Bone marrow smear; 250×250.
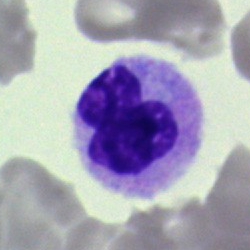
Morphology — neutrophil (segmented).